MGG-stained. Bone marrow aspirate smear:
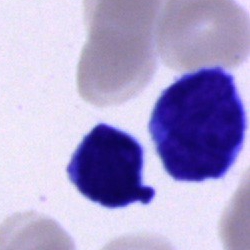 Morphology — lymphocyte.